Bone marrow smear · 40× oil immersion · image size 250×250 — 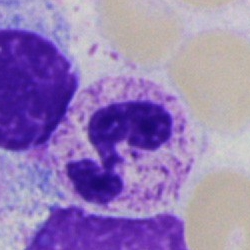 Morphology consistent with a segmented neutrophil.